Bone marrow aspirate smear; Pappenheim-stained; field centered on one cell — 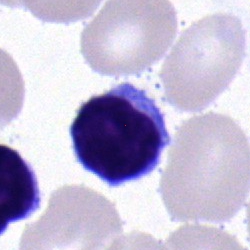

Impression — lymphocyte.